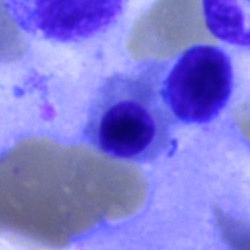
Impression — nucleated red blood cell.